Peripheral blood smear · cell of interest centered in the field.
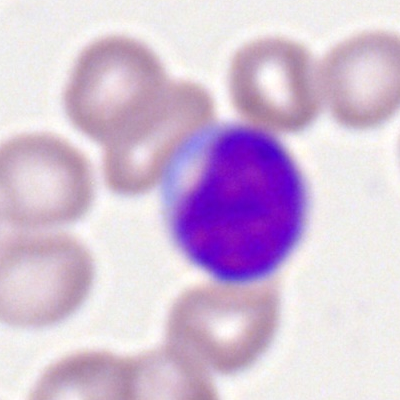Lymphocyte.